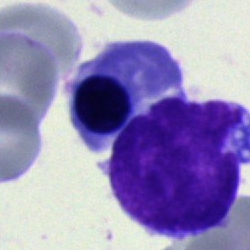Cell type = normoblast.